Bone marrow aspirate smear — 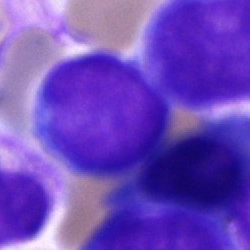
Q: What type of cell is this?
A: This is a blast.